Bone marrow aspirate smear — 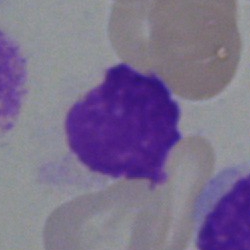

Morphology — artifact.